Brightfield microscopy, 40× oil immersion · bone marrow aspirate smear:
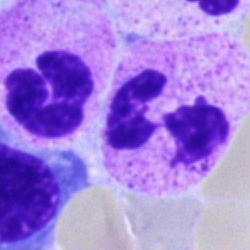 Q: What cell is this?
A: A segmented neutrophil.